Bone marrow aspirate smear — 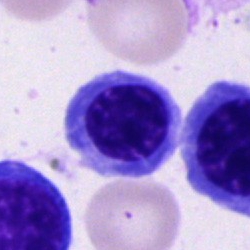
Classification = nucleated red blood cell.